May-Grünwald-Giemsa stain. Brightfield, 40× oil-immersion objective. Bone marrow smear
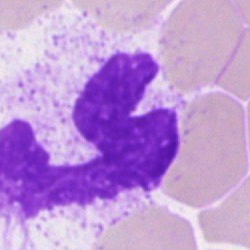
Cell type: artefact.